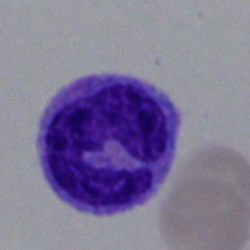
The morphological class is monocyte.